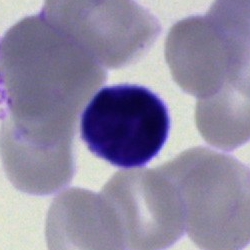Q: What is shown here?
A: It is a lymphocyte.